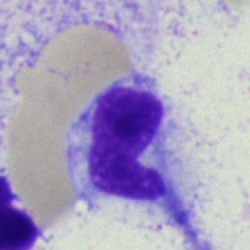
Specimen: bone marrow aspirate smear.
Morphological class: artifact.